Cell of interest centered in the field. 250 by 250 pixels. Bone marrow smear — 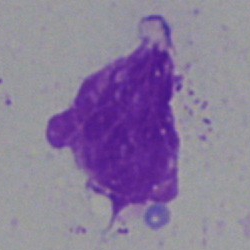

Morphological class — artefact.